Cropped around one cell · peripheral blood smear:
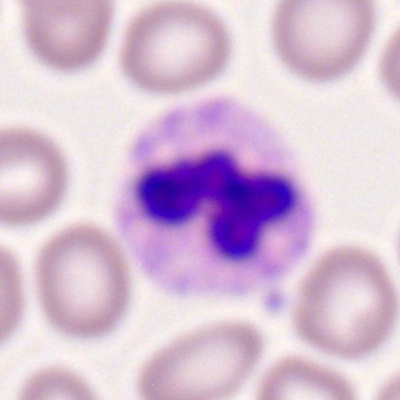 Morphology → segmented neutrophil.